Bone marrow smear. Image size 250×250.
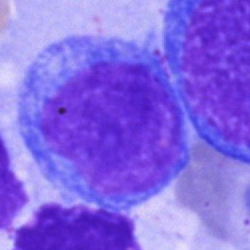

Cell: blast.